May-Grünwald-Giemsa stain. Bone marrow smear. 250×250
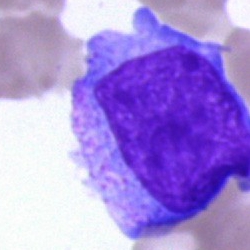Morphology → blast cell.